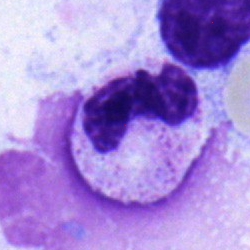Bone marrow aspirate smear, cell at the center — stab cell.